Bone marrow aspirate smear:
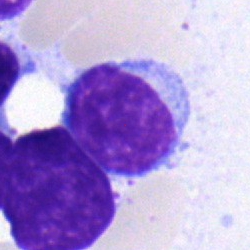Morphology → lymphocyte.